Bone marrow smear: 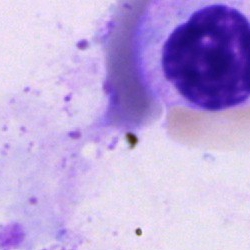 Q: What cell is this?
A: This is an unidentifiable cell.